Cropped around one cell · peripheral blood smear.
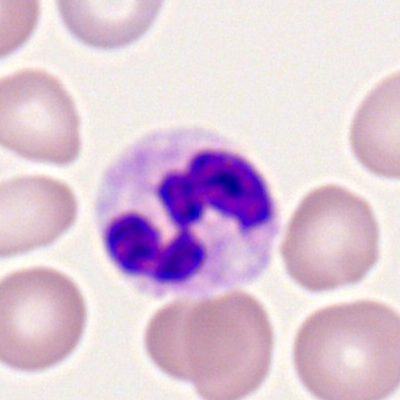 Cell at the center identified as a polymorphonuclear neutrophil.